Bone marrow smear · image size 250×250 · field centered on one cell: 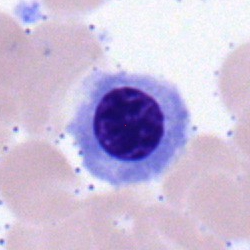

An erythroblast.